Bone marrow smear:
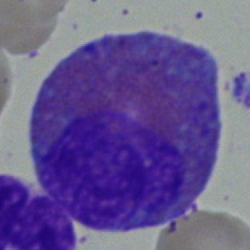

An eosinophilic granulocyte.